Bone marrow aspirate smear: 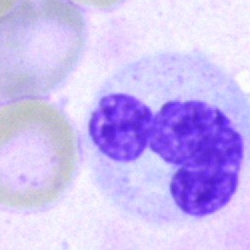Morphology consistent with a segmented neutrophil.